Bone marrow smear: 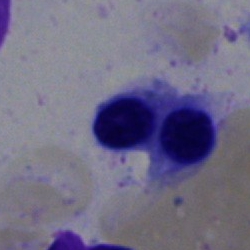Q: What cell is this?
A: Erythroblast.